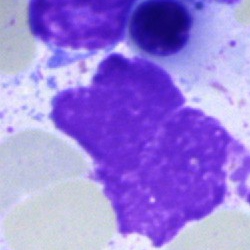

Q: What is shown here?
A: This is an artefact.